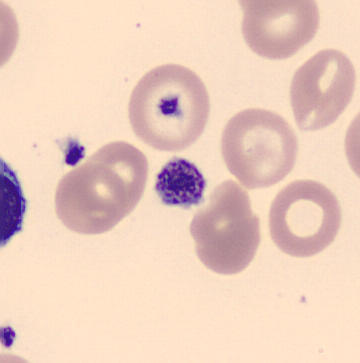 Preparation: CellaVision DM96; peripheral blood film.

Morphological class — platelet.